Bone marrow smear; May-Grünwald-Giemsa stain — 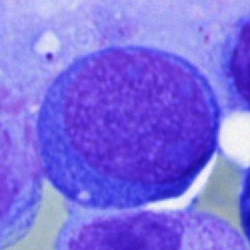

Morphological class — blast.